Bone marrow smear.
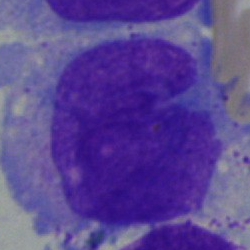

A monocyte.